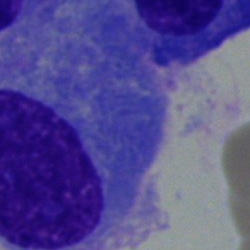 Q: What is the morphological classification of this cell?
A: A plasma cell.